Bone marrow smear — 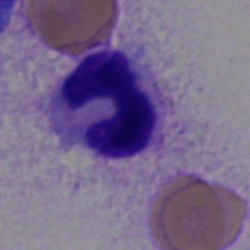 {"cell_type": "neutrophil (segmented)", "lineage": "myeloid"}